40× objective, oil immersion. Bone marrow smear
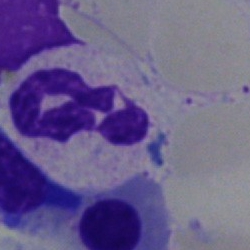Q: What is shown here?
A: A segmented neutrophil.